40× objective, oil immersion · bone marrow smear:
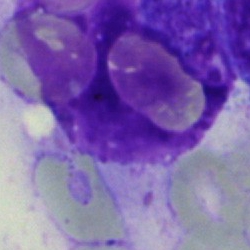Q: What is shown here?
A: It is an artifact.